Bone marrow aspirate smear · 40× objective, oil immersion — 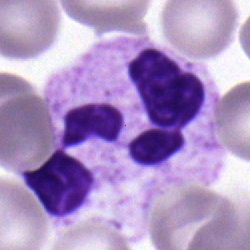Specimen: bone marrow aspirate smear.
Cell: segmented neutrophil.
Lineage: myeloid.